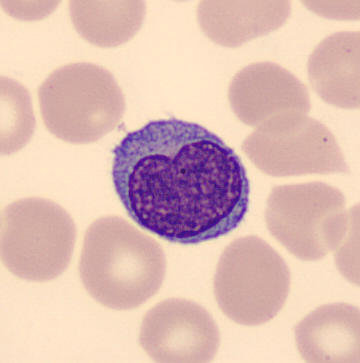{"cell_type": "monocyte", "lineage": "myeloid"} Image: Peripheral blood film.